Peripheral blood film — 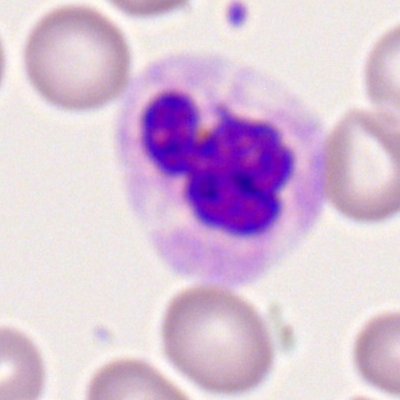
Specimen: peripheral blood film.
Morphological class: neutrophil (segmented).